Bone marrow smear:
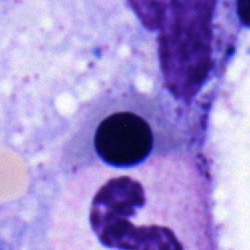Q: Identify the cell.
A: This is a normoblast.